MGG-stained; bone marrow aspirate smear; cell of interest centered in the field.
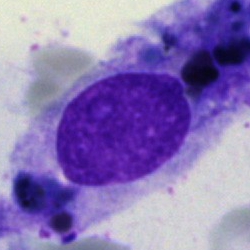

{"cell_type": "artifact"}